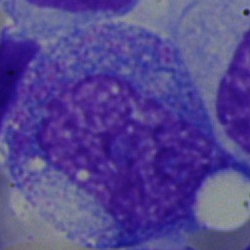
This is a promyelocyte.